Bone marrow smear. Field centered on one cell:
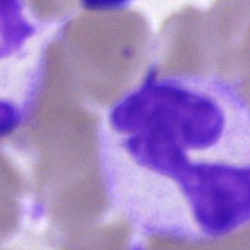
Artefact.